Bone marrow smear; May-Grünwald-Giemsa/Pappenheim stain; 40× objective, oil immersion:
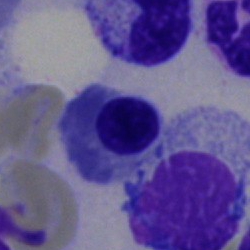Cell: nucleated red cell.